400×400 px · peripheral blood smear · Romanowsky stain.
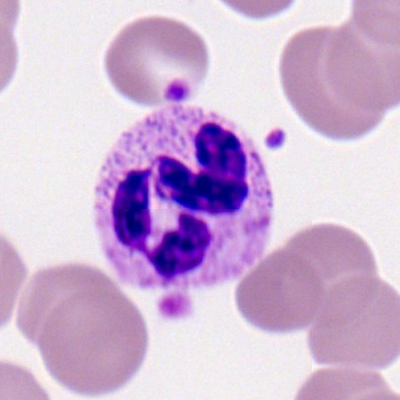 Morphology consistent with a polymorphonuclear neutrophil.